Single-cell crop; bone marrow smear.
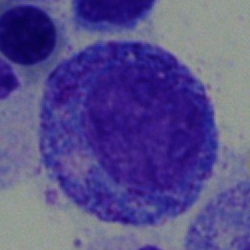This is a progranulocyte.